Bone marrow smear: 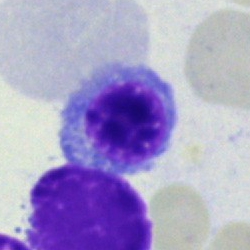 A nucleated red blood cell.